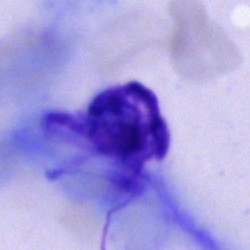The morphological class is artifact.